Bone marrow aspirate smear. 250 by 250 pixels. 40× objective, oil immersion
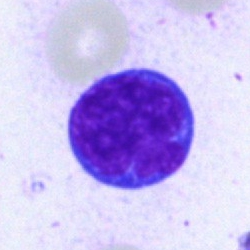

Q: What is shown here?
A: Lymphocyte.